40× objective, oil immersion. Single-cell crop. Bone marrow smear:
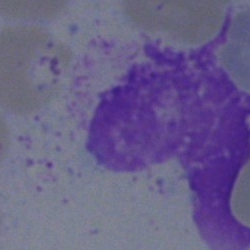Showing an artefact.